Bone marrow aspirate smear; May-Grünwald-Giemsa stain; brightfield, 40× oil-immersion objective.
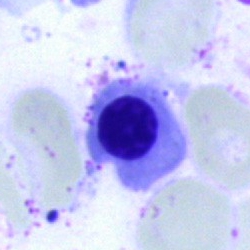 Cell type = normoblast.